Bone marrow smear: 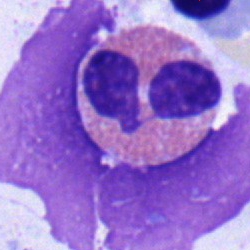 Classification: eosinophil.